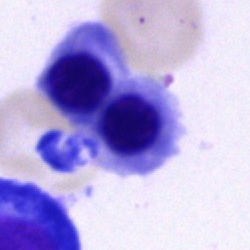

Cell = erythroblast.